Cell of interest centered in the field. 250 by 250 pixels. Bone marrow aspirate smear — 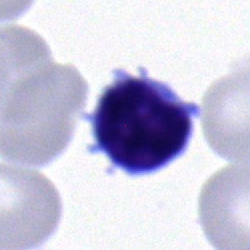

The cell type is lymphocyte.